Bone marrow aspirate smear:
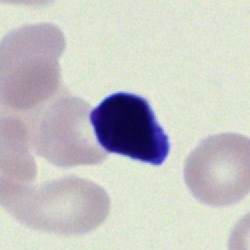Impression — lymphocyte.